Bone marrow aspirate smear:
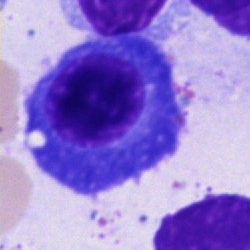
{"cell_type": "plasmacyte", "lineage": "lymphoid"}